Image size 250×250; bone marrow smear; single-cell crop:
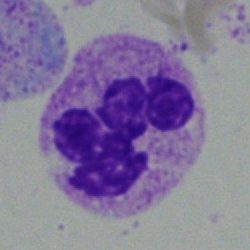

Classification — neutrophil (segmented).